Bone marrow aspirate smear: 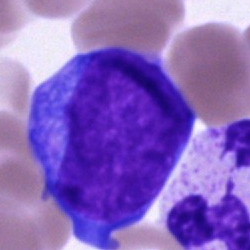Q: What is shown here?
A: A blast.